Bone marrow aspirate smear — 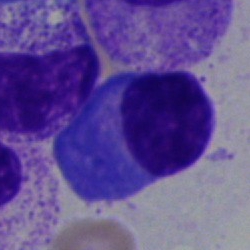 Cell at the center identified as a plasmacyte.